Bone marrow smear. MGG-stained:
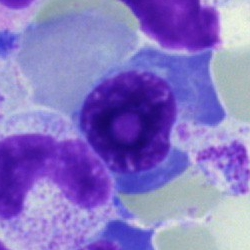

Morphological class — erythroblast.